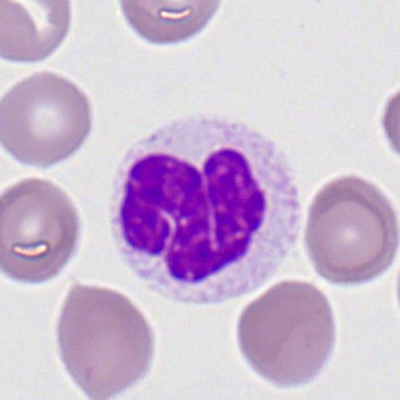 Specimen: peripheral blood smear.
Morphological class: segmented neutrophil.
Lineage: myeloid.